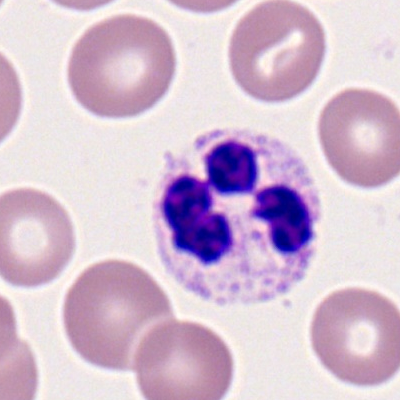

Cell: segmented neutrophil.